250×250 · bone marrow aspirate smear · 40× oil immersion: 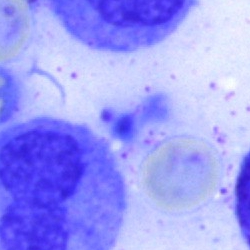
Cell — unidentifiable cell.